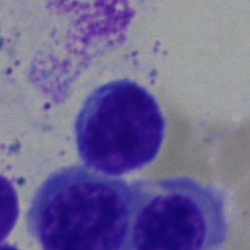A lymphocyte on a bone marrow smear.